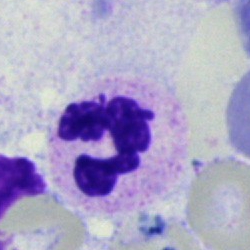Specimen: bone marrow aspirate smear.
Morphological class: neutrophil (segmented).